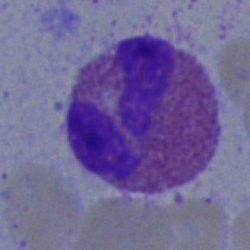

Cell at the center identified as an eosinophilic granulocyte.